Bone marrow aspirate smear.
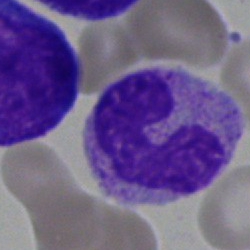

Cell type = band neutrophil.